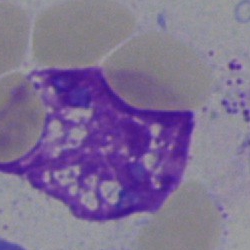
Specimen: bone marrow smear.
Classification: artefact.